Bone marrow smear.
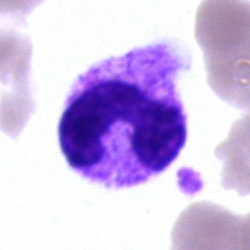
Morphology → segmented neutrophil.